250 by 250 pixels · bone marrow smear.
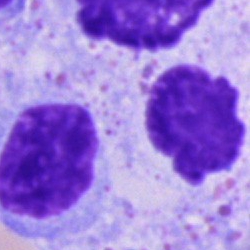 The morphological class is artifact.